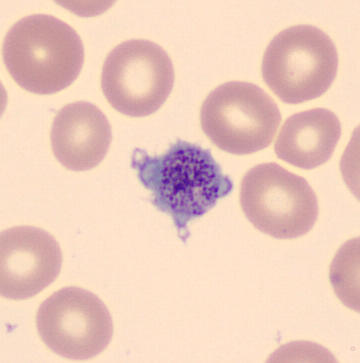
Acquisition: Automated cell imaging (CellaVision DM96); May-Grünwald-Giemsa-stained; peripheral blood smear.

Identified as a platelet (thrombocyte).